Bone marrow aspirate smear — 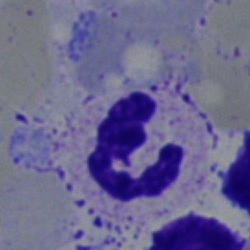The cell shown is a neutrophil (segmented).